Pappenheim-stained · bone marrow aspirate smear · brightfield microscopy, 40× oil immersion: 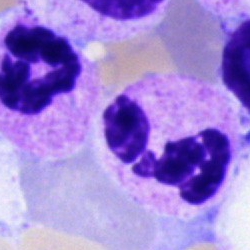
Cell: neutrophil (segmented).